Bone marrow smear; image size 250×250.
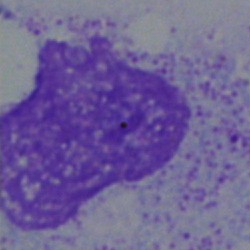 Cell — artifact.